Peripheral blood smear — 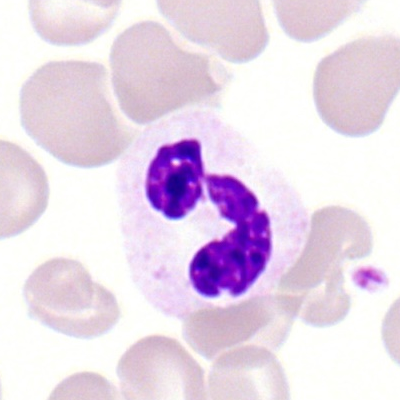
Q: What is shown here?
A: Neutrophil (segmented).